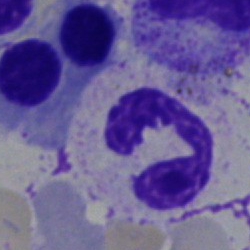
The cell is neutrophil (segmented).